Cropped around one cell. 100× oil immersion. Peripheral blood film
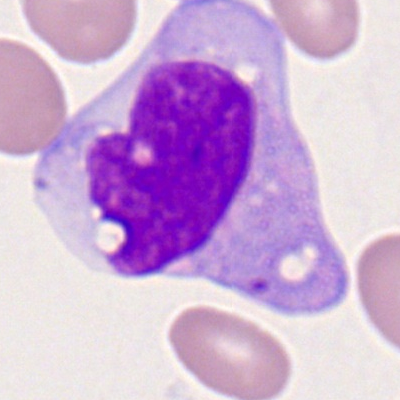
This is a monocyte.